Bone marrow smear · May-Grünwald-Giemsa stain
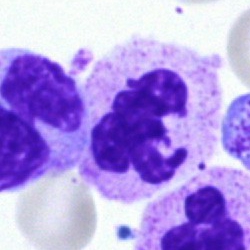

Specimen: bone marrow smear.
Cell: neutrophil (segmented).